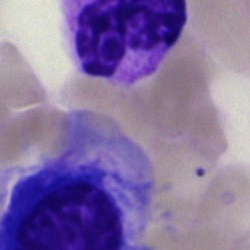Specimen: bone marrow smear.
Cell: artifact.